Bone marrow aspirate smear — 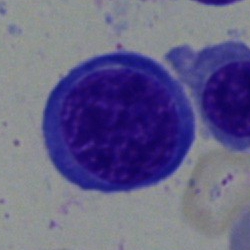

Specimen: bone marrow smear.
Cell: erythroblast.
Lineage: erythroid.